Bone marrow aspirate smear: 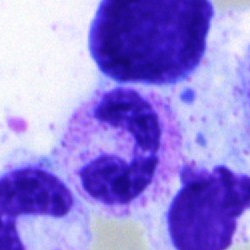 {"cell_type": "polymorphonuclear neutrophil", "lineage": "myeloid"}